40× objective, oil immersion. Cropped around one cell. Bone marrow smear — 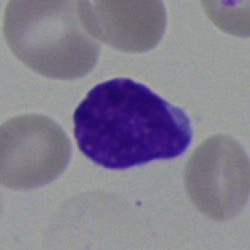
Lymphocyte.